Bone marrow smear; field centered on one cell.
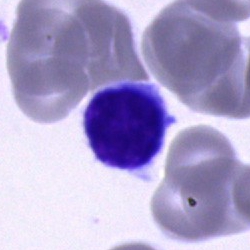 {"cell_type": "lymphocyte", "lineage": "lymphoid"}